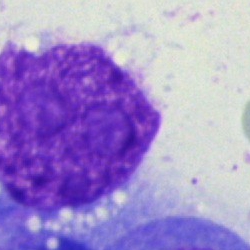
Specimen: bone marrow smear.
Cell: artefact.